Bone marrow aspirate smear. 40× objective, oil immersion. Pappenheim-stained: 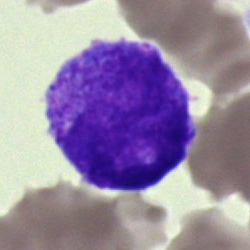

The classification is blast.